Bone marrow smear — 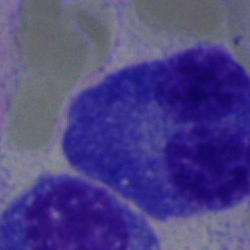Q: What type of cell is this?
A: This is a plasmacyte.